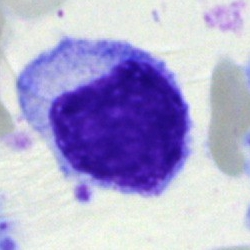 Morphology — myelocyte.